Bone marrow aspirate smear — 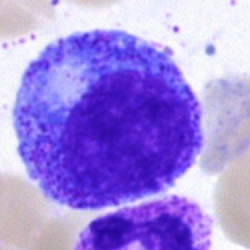

Cell at the center identified as a progranulocyte.